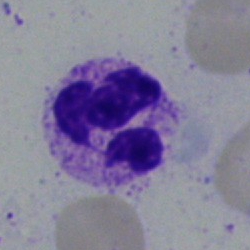

This is a segmented neutrophil.